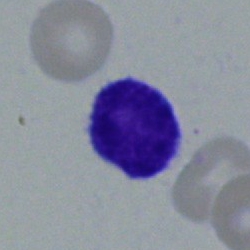
Q: Which cell type is shown here?
A: A lymphocyte.